Bone marrow smear — 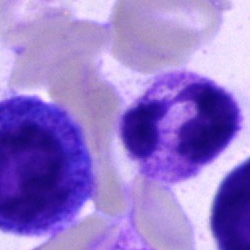Morphology — neutrophil (segmented).